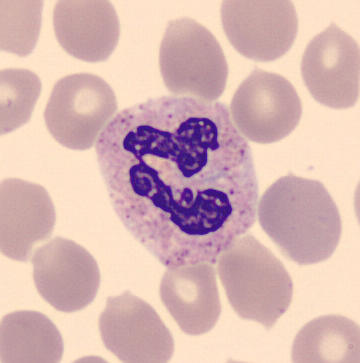

Identified as a neutrophil (segmented).

Acquisition: Peripheral blood film.